Image size 250×250. Bone marrow aspirate smear. May-Grünwald-Giemsa stain — 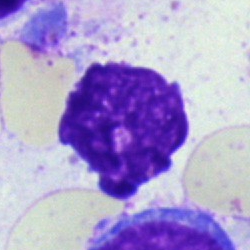 Cell at the center identified as an artefact.